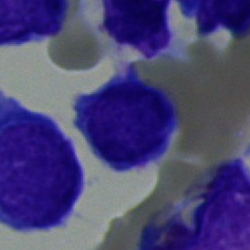

Q: Which cell type is shown here?
A: It is a lymphocyte.